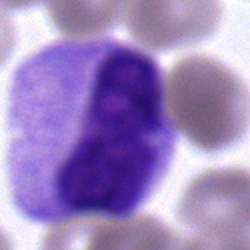
Morphological class — myelocyte.